Bone marrow aspirate smear; 250 by 250 pixels; 40× objective, oil immersion:
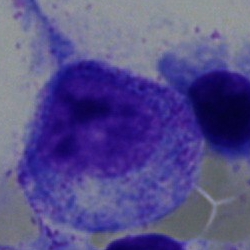

Promyelocyte.